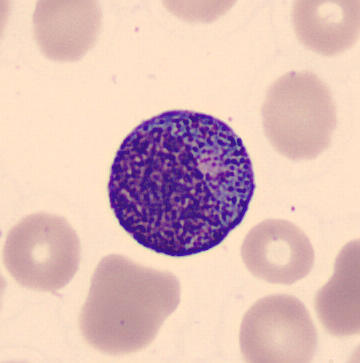Image: Peripheral blood smear; single-cell crop.

Q: Which cell type is shown here?
A: It is a progranulocyte.